Bone marrow smear.
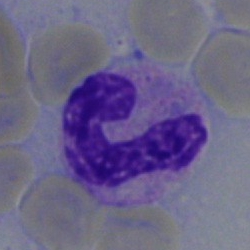

Cell type — stab cell.